Single-cell crop; bone marrow smear.
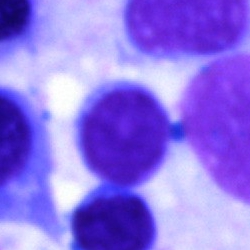

Morphological class: lymphocyte.